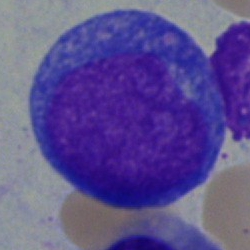Morphology — blast.